Bone marrow smear
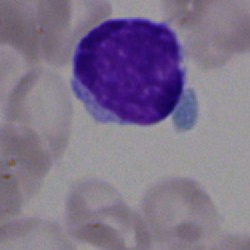

Cell at the center identified as a lymphocyte.